Bone marrow aspirate smear · May-Grünwald-Giemsa/Pappenheim stain · field centered on one cell
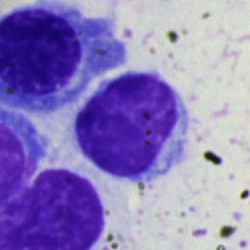Cell type = lymphocyte.